Bone marrow aspirate smear · 40× objective, oil immersion — 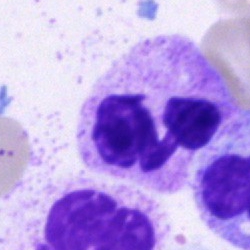
Polymorphonuclear neutrophil.